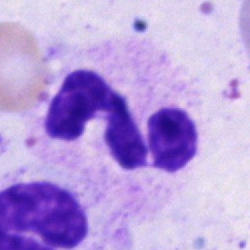

Cell type: neutrophil (segmented).